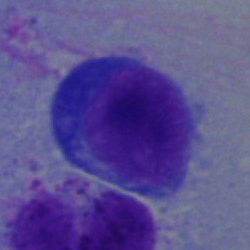 Q: What is the morphological classification of this cell?
A: This is a normoblast.